250×250 px. Bone marrow smear — 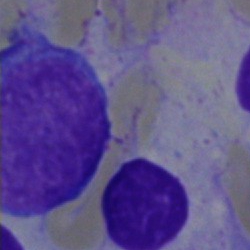

Cell type — artefact.